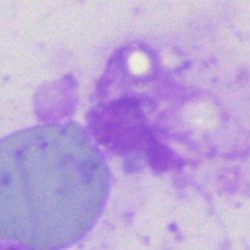 Morphological class = artefact.